Bone marrow smear — 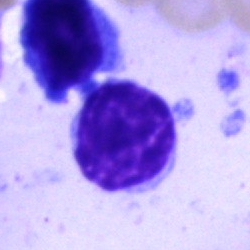

A lymphocyte.